40× objective, oil immersion; bone marrow smear
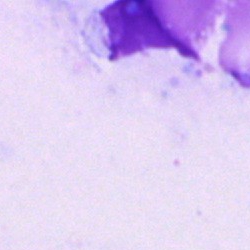Cell type — artefact.